Bone marrow aspirate smear: 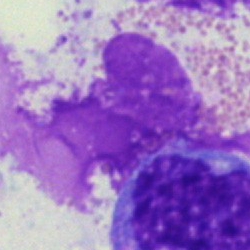

Specimen: bone marrow aspirate smear.
Classification: artifact.